May-Grünwald-Giemsa stain. Bone marrow aspirate smear
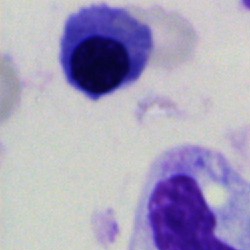 Cell = erythroblast.